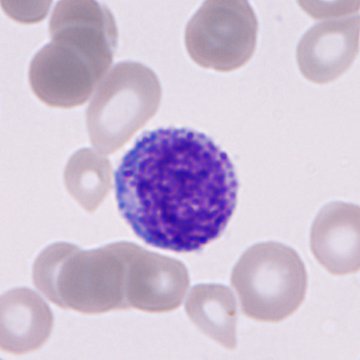 Q: What is this?
A: Granulocyte precursor.